Bone marrow smear
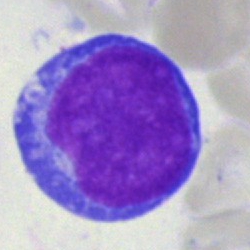

Q: Identify the cell.
A: This is a blast.